Bone marrow smear — 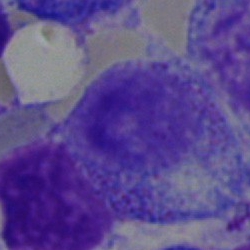

Classification = myelocyte.